Brightfield, 40× oil-immersion objective. Bone marrow aspirate smear. Image size 250×250
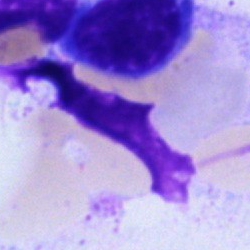 Q: What is shown here?
A: An artefact.